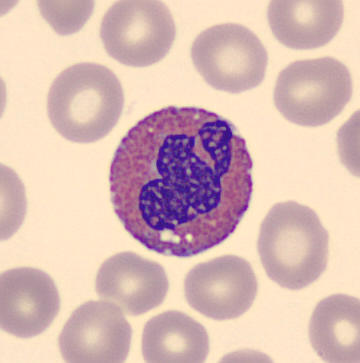
Acquisition: Image size 360×363. Cropped around one cell. Peripheral blood film.
Identified as an eosinophil.